Bone marrow smear — 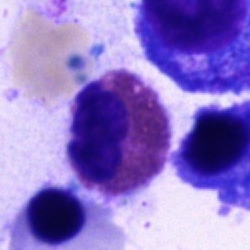 Q: Identify the cell.
A: It is an eosinophil.